250 by 250 pixels · cell of interest centered in the field · bone marrow aspirate smear — 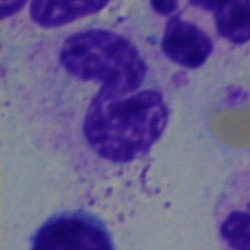

Q: Which cell type is shown here?
A: Neutrophil (band).